Bone marrow aspirate smear.
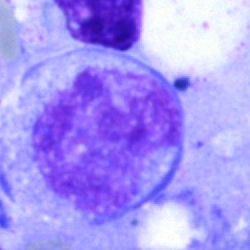

Q: What is the morphological classification of this cell?
A: An unidentifiable cell.